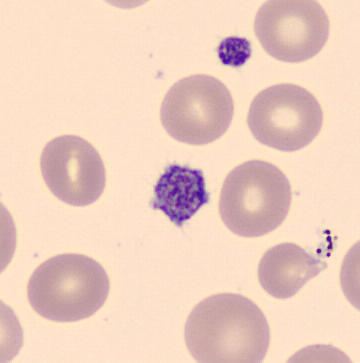

Peripheral blood smear. The cell type is platelet (thrombocyte).